Peripheral blood film — 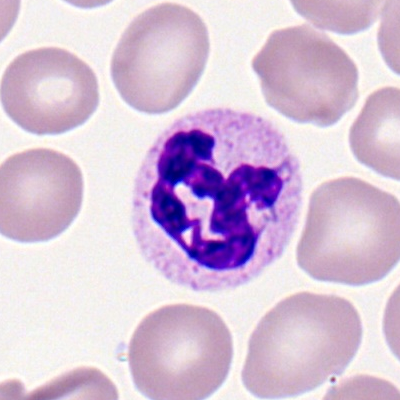 Morphological class = neutrophil (segmented).